May-Grünwald-Giemsa stain. Bone marrow smear. Brightfield, 40× oil-immersion objective: 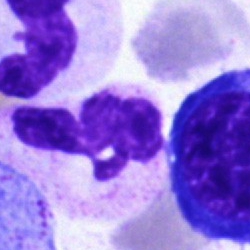

Morphological class = neutrophil (segmented).